Bone marrow aspirate smear — 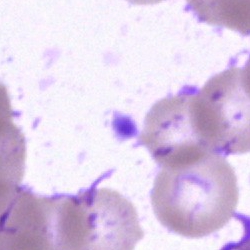
{"cell_type": "artifact"}